Cropped around one cell; bone marrow aspirate smear:
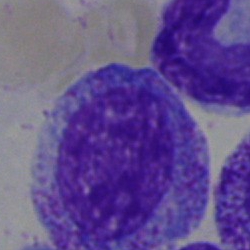

This is a progranulocyte.